Cell of interest centered in the field; bone marrow aspirate smear — 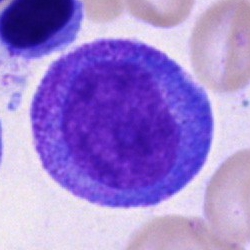

The classification is progranulocyte.